Field centered on one cell · MGG-stained · bone marrow aspirate smear:
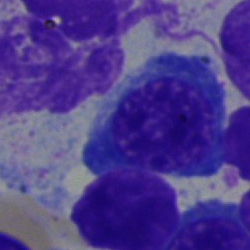 Specimen: bone marrow aspirate smear.
Cell: nucleated red cell.
Lineage: erythroid.